250 by 250 pixels. May-Grünwald-Giemsa/Pappenheim stain. Bone marrow smear:
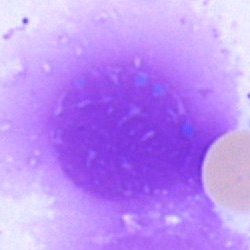
Q: What is shown here?
A: This is an artifact.